Bone marrow aspirate smear. Brightfield, 40× oil-immersion objective — 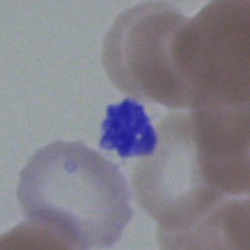

Q: What is shown here?
A: Artifact.